Bone marrow aspirate smear
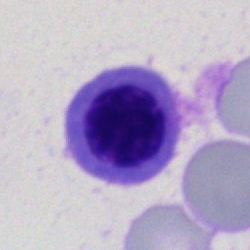The morphological class is nucleated red cell.